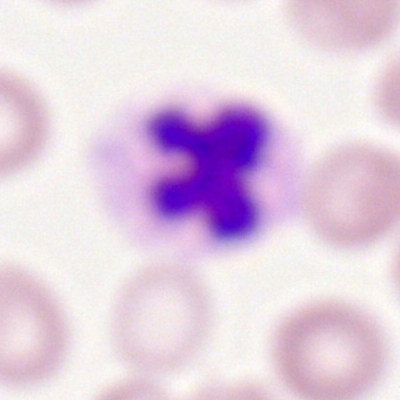

The classification is segmented neutrophil.